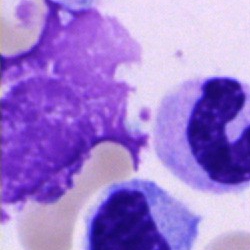 Morphological class: artefact.